Cropped around one cell · May-Grünwald-Giemsa/Pappenheim stain · bone marrow smear — 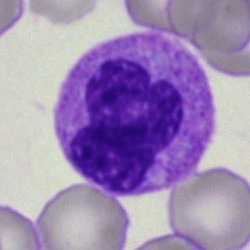

Morphological class — hairy cell.